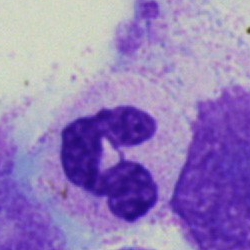 Classification — polymorphonuclear neutrophil.